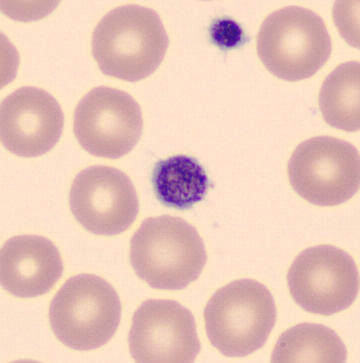 Preparation: MGG-stained; 360×363 px; peripheral blood smear. The morphological class is thrombocyte.